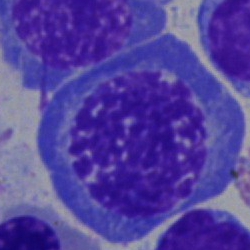

This is a nucleated red cell.